Bone marrow smear; field centered on one cell; May-Grünwald-Giemsa stain
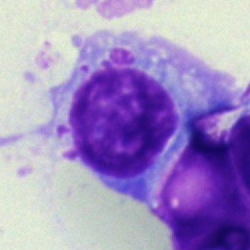{"cell_type": "lymphocyte", "lineage": "lymphoid"}